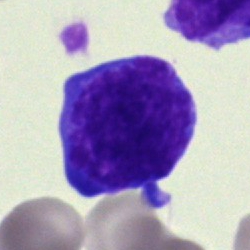
The classification is blast cell.